Bone marrow smear — 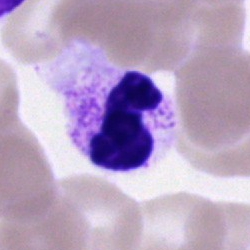
Q: Which cell type is shown here?
A: This is a polymorphonuclear neutrophil.